Bone marrow aspirate smear. Brightfield microscopy, 40× oil immersion
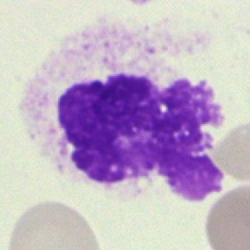 {"cell_type": "artefact"}